Peripheral blood smear:
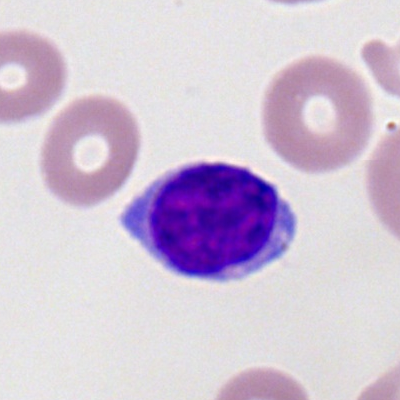Morphology → lymphocyte.